Peripheral blood smear:
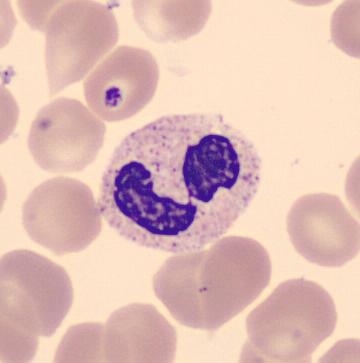 Morphology — neutrophil (segmented).